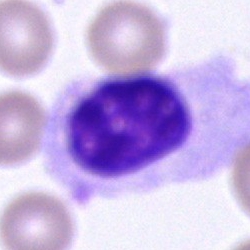
Morphology → unidentifiable cell.